Bone marrow aspirate smear.
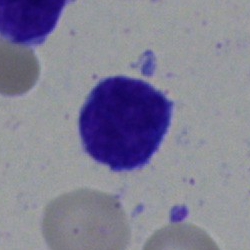 The morphological class is lymphocyte.